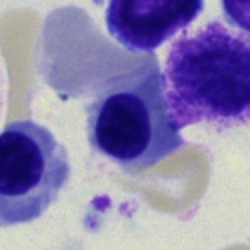 Specimen: bone marrow smear.
Morphological class: nucleated red blood cell.
Lineage: erythroid.